Peripheral blood smear
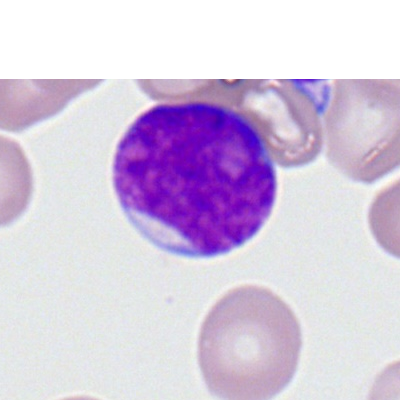 The cell shown is a myeloid blast.